MGG-stained · brightfield, 40× oil-immersion objective · bone marrow aspirate smear: 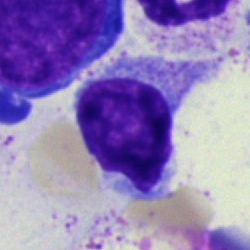Classification: lymphocyte.